Bone marrow aspirate smear
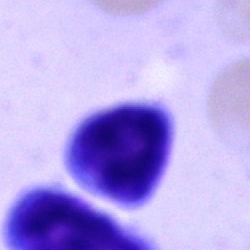Specimen: bone marrow smear.
Cell: lymphocyte.